Image size 250×250; bone marrow aspirate smear
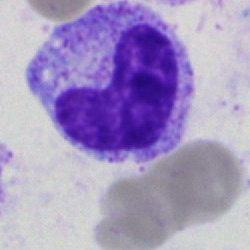
Q: What is the morphological classification of this cell?
A: A metamyelocyte.